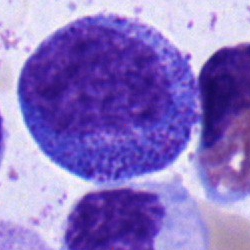Cell type — progranulocyte.